Bone marrow aspirate smear
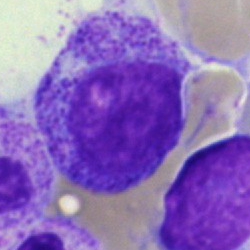
{"cell_type": "myelocyte"}